MGG-stained. Bone marrow aspirate smear — 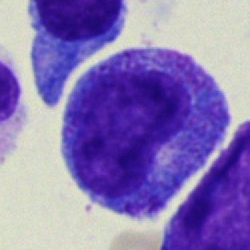Progranulocyte.